Single-cell crop · bone marrow aspirate smear · 250 by 250 pixels.
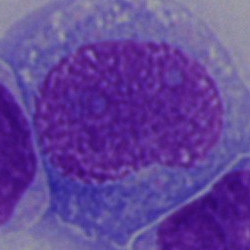

Cell: blast cell.